Cell of interest centered in the field · bone marrow smear · May-Grünwald-Giemsa/Pappenheim stain: 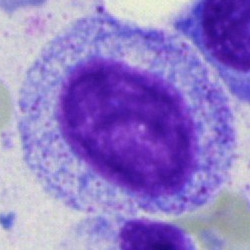

Q: What is the morphological classification of this cell?
A: It is a promyelocyte.